Cell of interest centered in the field. May-Grünwald-Giemsa stain. Bone marrow smear.
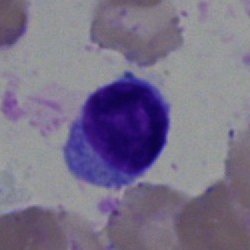 The cell shown is a lymphocyte.